Field centered on one cell · bone marrow aspirate smear · 250 by 250 pixels:
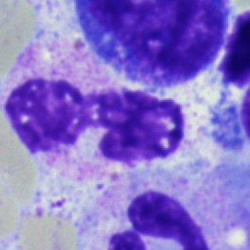

Q: Which cell type is shown here?
A: A polymorphonuclear neutrophil.